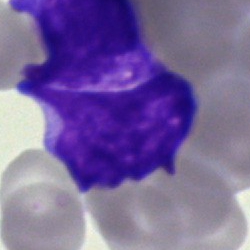 A blast on a bone marrow smear.